400×400 px; peripheral blood smear:
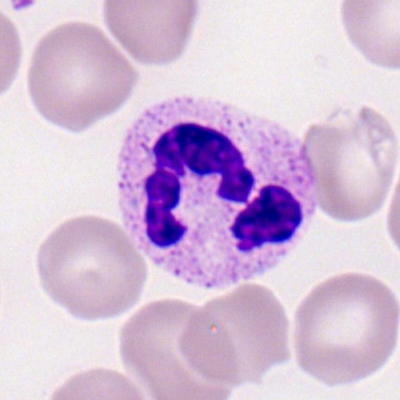
Q: What type of cell is this?
A: Segmented neutrophil.